Bone marrow smear
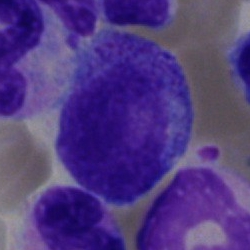
Morphology → progranulocyte.